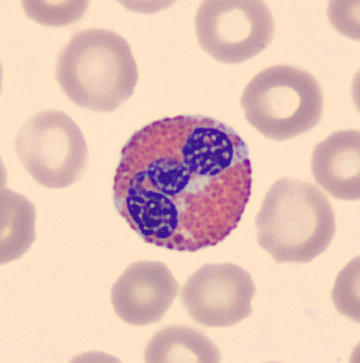 An eosinophil.